Bone marrow smear; 40× oil immersion — 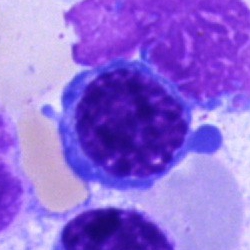
The cell type is normoblast.